100× objective, oil immersion; peripheral blood film — 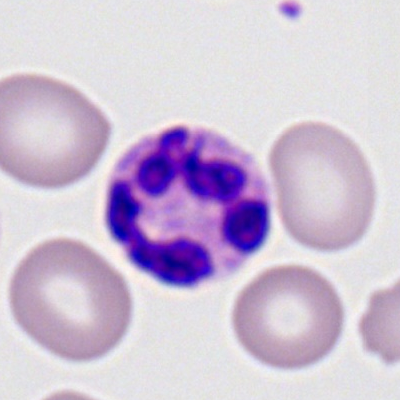
Impression — neutrophil (segmented).